Bone marrow smear:
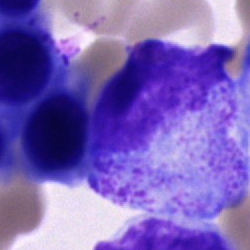Morphological class = progranulocyte.